Bone marrow smear; single-cell crop; May-Grünwald-Giemsa/Pappenheim stain.
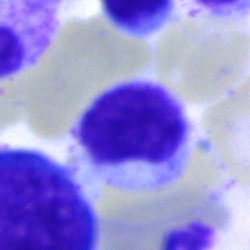

Morphological class = lymphocyte.